Pappenheim-stained. Bone marrow aspirate smear:
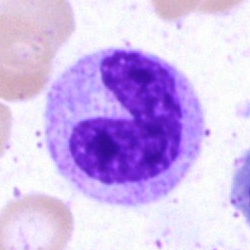Cell: band neutrophil.